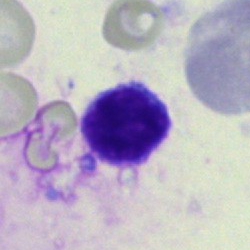

Q: What cell is this?
A: This is a lymphocyte.